Peripheral blood film — 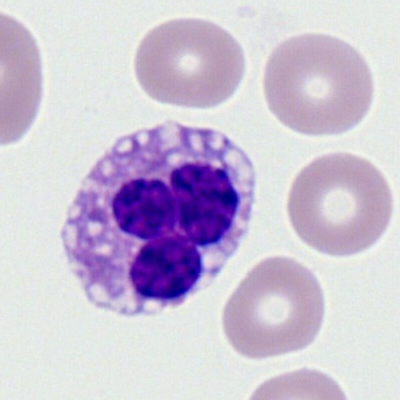

Showing a segmented neutrophil.